Bone marrow smear. Brightfield microscopy, 40× oil immersion
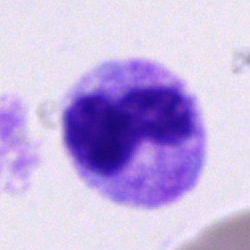{"cell_type": "neutrophil (segmented)", "lineage": "myeloid"}